May-Grünwald-Giemsa stain · bone marrow aspirate smear.
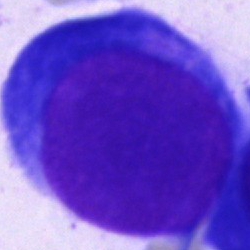

The cell is proerythroblast.